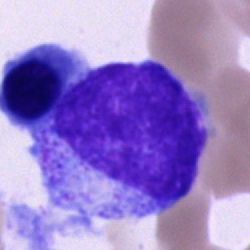

Classification = progranulocyte.